Single-cell crop · bone marrow smear · May-Grünwald-Giemsa stain
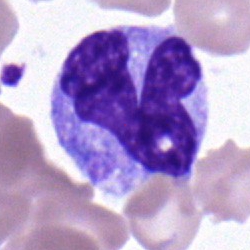

Cell at the center identified as a monocyte.